Bone marrow smear: 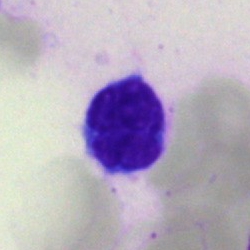Classification — lymphocyte.